Bone marrow smear:
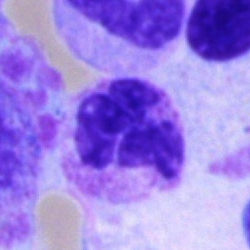Q: What is shown here?
A: Neutrophil (segmented).